360 by 363 pixels; peripheral blood film
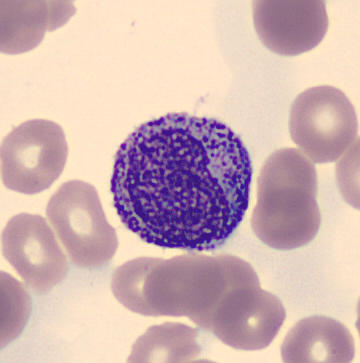
Morphology consistent with a promyelocyte.